Image size 360×363 · cropped around one cell · peripheral blood film
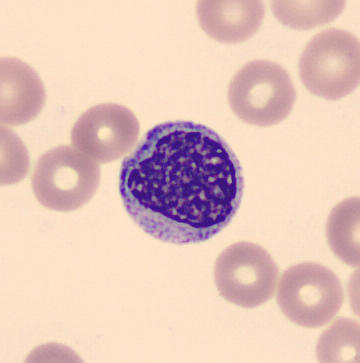 Morphology consistent with a myelocyte.